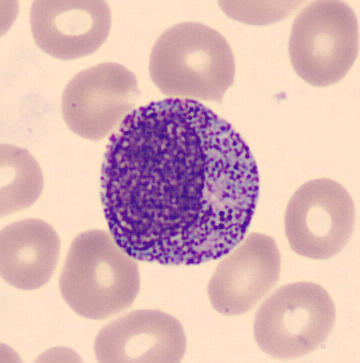A promyelocyte.